Peripheral blood film: 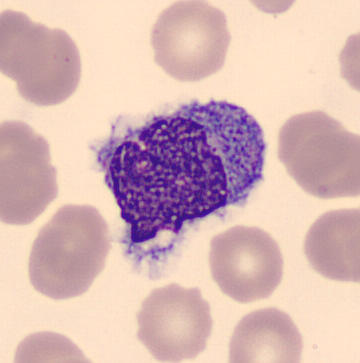 Cell at the center identified as a monocyte.